Bone marrow smear; 250×250
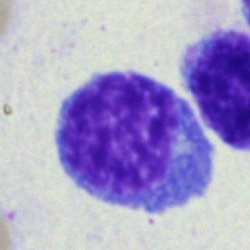Impression → normoblast.